Single-cell crop; 40× objective, oil immersion; bone marrow smear
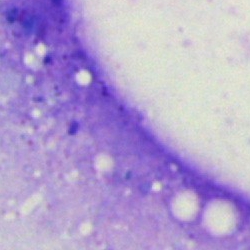 Morphology — artefact.